250×250 px; bone marrow smear — 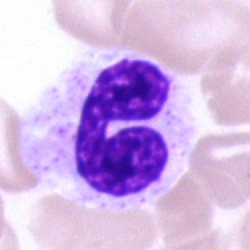

Morphology consistent with a stab cell.